Field centered on one cell · bone marrow smear · 40× objective, oil immersion: 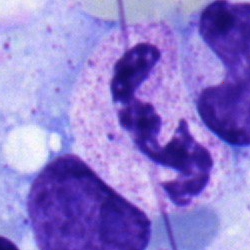

Classification = neutrophil (segmented).